Bone marrow aspirate smear
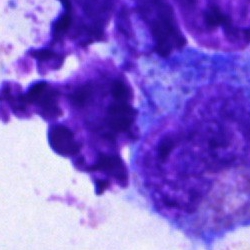

Classification = artifact.